40× objective, oil immersion; bone marrow aspirate smear; 250 by 250 pixels: 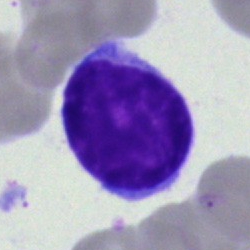
Morphology consistent with a lymphocyte.